Bone marrow aspirate smear. MGG-stained. Brightfield microscopy, 40× oil immersion.
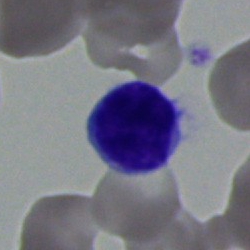 This is a lymphocyte.